Bone marrow aspirate smear · field centered on one cell.
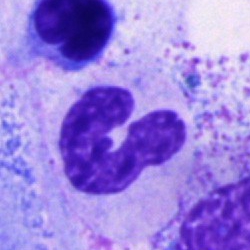 Q: Which cell type is shown here?
A: A band-form neutrophil.